Bone marrow smear
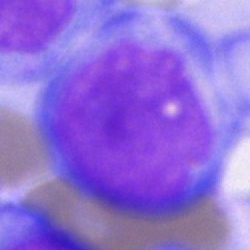The cell type is blast.